MGG-stained. Bone marrow smear:
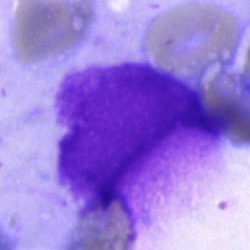 Classification: artefact.